Bone marrow aspirate smear
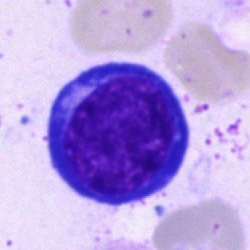

Morphology consistent with a nucleated red cell.